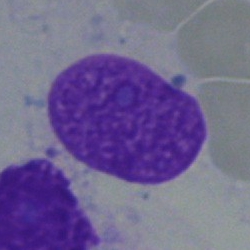

Q: What is shown here?
A: Artefact.